Image size 250×250. Bone marrow smear — 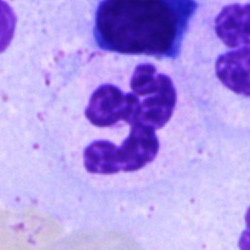

Cell — neutrophil (segmented).